Bone marrow aspirate smear — 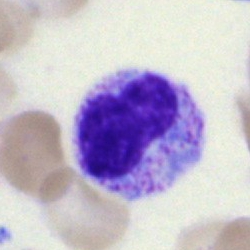

Cell at the center identified as a band neutrophil.